Bone marrow smear.
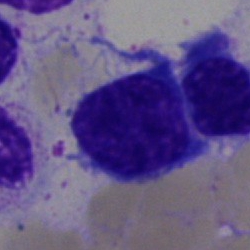 The cell shown is a blast.